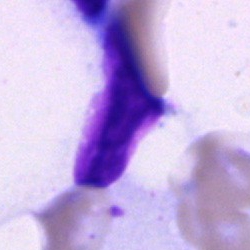

Cell — artifact.